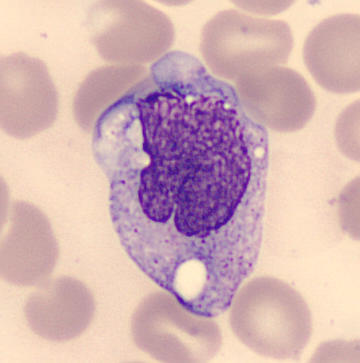

Monocyte.